Bone marrow smear. Pappenheim-stained. Brightfield microscopy, 40× oil immersion.
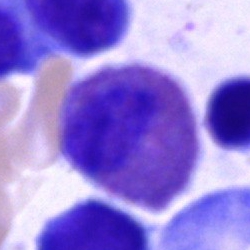
An eosinophil.